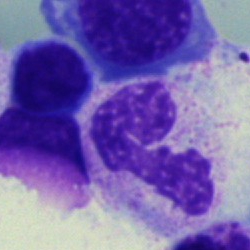Morphology consistent with a segmented neutrophil.